Bone marrow aspirate smear
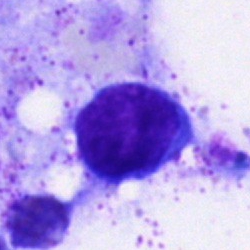

Q: What cell is this?
A: It is a lymphocyte.